Bone marrow smear — 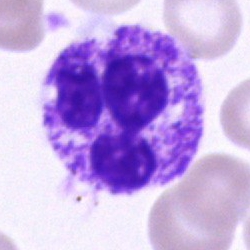

Q: What type of cell is this?
A: This is a segmented neutrophil.